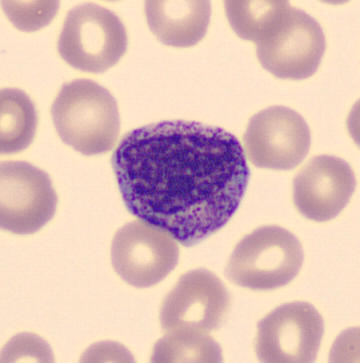 Identified as a myelocyte.